Bone marrow aspirate smear. May-Grünwald-Giemsa stain
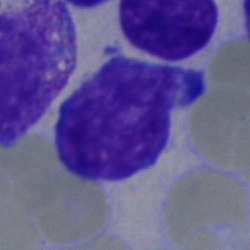 Q: What cell is this?
A: Blast.